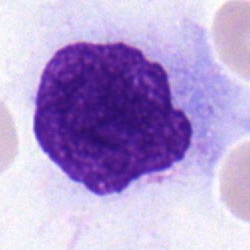Morphology consistent with a lymphocyte.